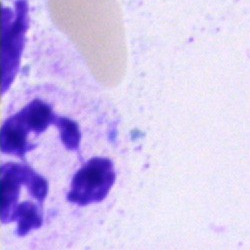

Specimen: bone marrow smear.
Cell type: segmented neutrophil.
Lineage: myeloid.